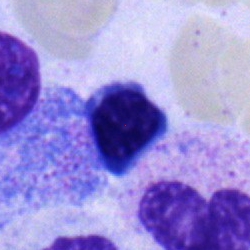
Q: What is shown here?
A: A lymphocyte.